Brightfield microscopy, 40× oil immersion; bone marrow smear
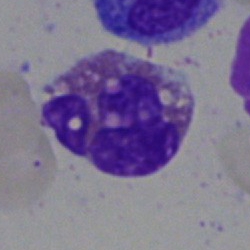

Cell at the center identified as an eosinophil.